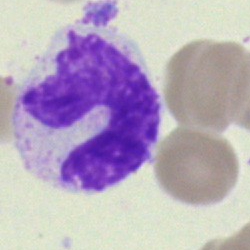
Impression → band neutrophil.